MGG-stained · bone marrow smear: 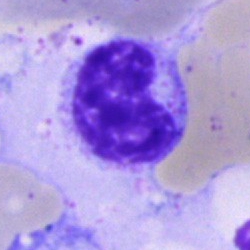Specimen: bone marrow smear.
Morphological class: metamyelocyte.
Lineage: myeloid.